Bone marrow smear; 250×250
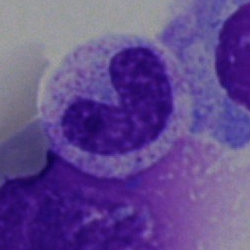 Q: Identify the cell.
A: A band-form neutrophil.